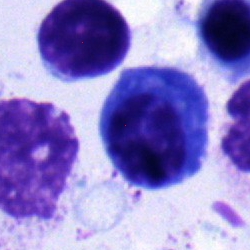

Q: What cell is this?
A: A plasma cell.